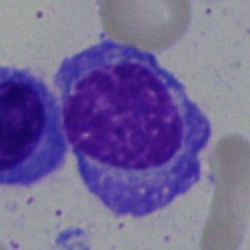Plasma cell.